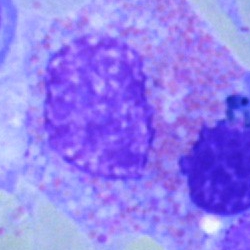

The cell shown is an eosinophilic granulocyte.